Bone marrow aspirate smear: 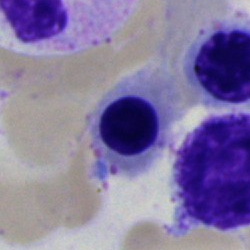Specimen: bone marrow smear.
Morphological class: nucleated red cell.
Lineage: erythroid.